Bone marrow aspirate smear: 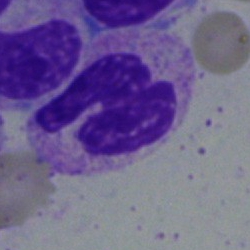

Impression — segmented neutrophil.